Peripheral blood smear. Cropped around one cell:
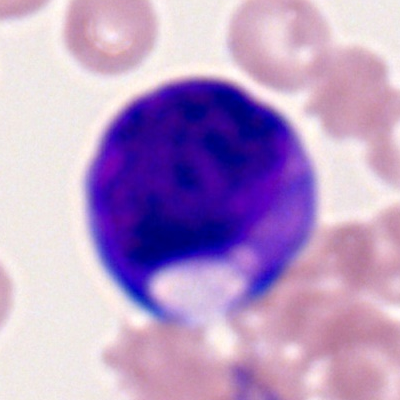Q: What cell is this?
A: It is a myeloblast.